Bone marrow aspirate smear
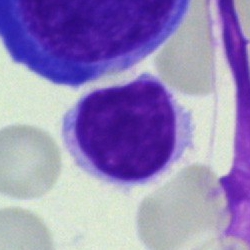Impression → lymphocyte.